Bone marrow smear. 250×250. Field centered on one cell: 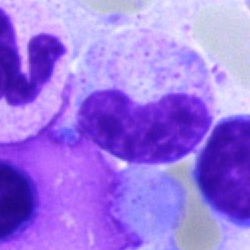
{"cell_type": "stab cell", "lineage": "myeloid"}